Bone marrow aspirate smear:
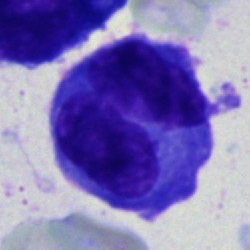The cell shown is a plasmacyte.